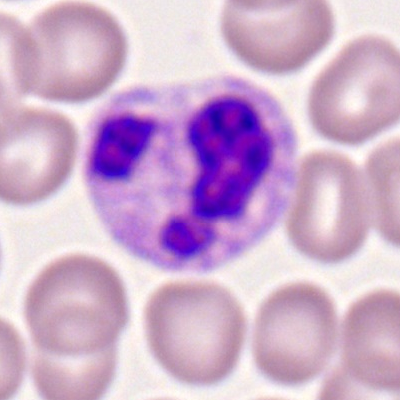Impression — neutrophil (segmented).